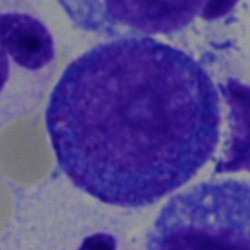{"cell_type": "normoblast", "lineage": "erythroid"}